Bone marrow aspirate smear: 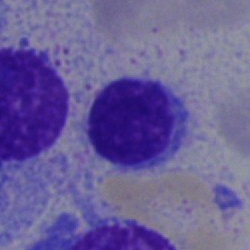

Specimen: bone marrow smear.
Cell type: lymphocyte.
Lineage: lymphoid.